Bone marrow smear · brightfield, 40× oil-immersion objective:
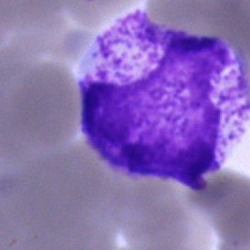

The cell shown is a myelocyte.